40× oil immersion; 250×250 px; bone marrow smear:
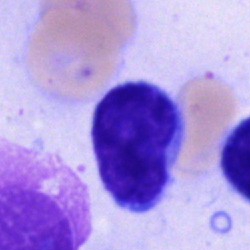

Q: What is shown here?
A: It is a lymphocyte.